Bone marrow smear · brightfield, 40× oil-immersion objective · May-Grünwald-Giemsa/Pappenheim stain:
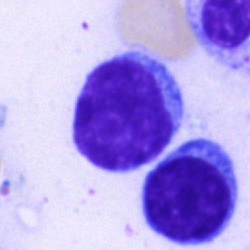 Cell at the center identified as a lymphocyte.